Bone marrow aspirate smear · image size 250×250.
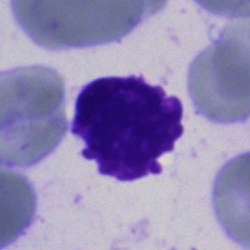
The cell shown is an artefact.